Peripheral blood smear. 400 by 400 pixels: 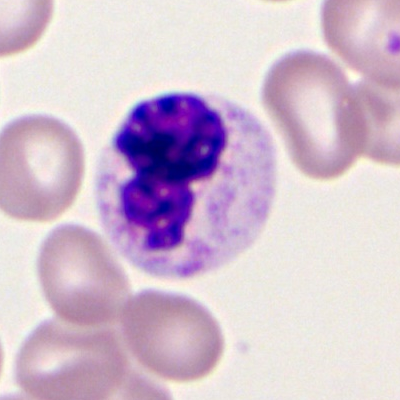 Morphology consistent with a polymorphonuclear neutrophil.